Bone marrow aspirate smear:
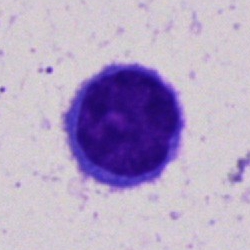The cell shown is a lymphocyte.